Peripheral blood smear
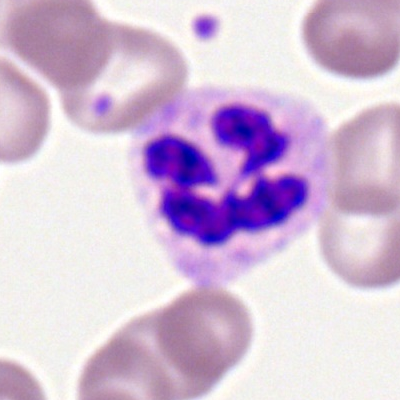 Showing a neutrophil (segmented).